Bone marrow aspirate smear · cropped around one cell · 250×250 px: 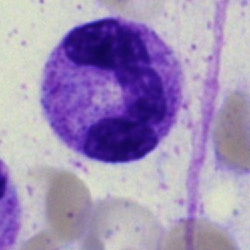 Q: What is shown here?
A: It is a neutrophil (segmented).